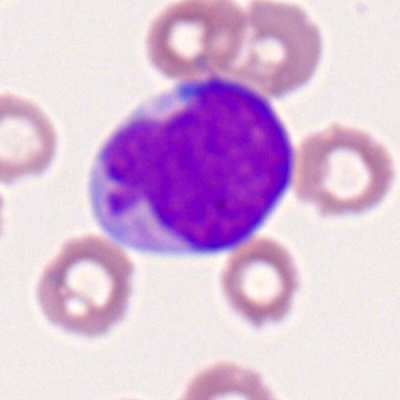 Showing a myeloblast.